Bone marrow smear — 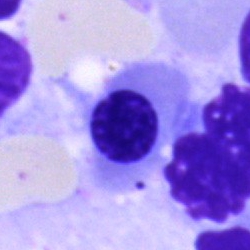 A nucleated red blood cell.